Bone marrow smear · 250×250 px · single-cell crop — 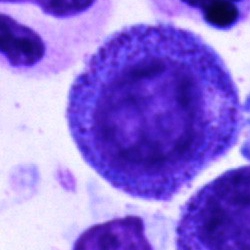Q: What is the morphological classification of this cell?
A: This is a myelocyte.